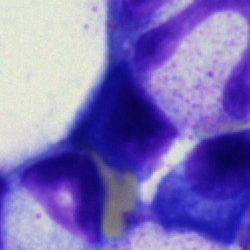
Single-cell crop from a bone marrow smear: artefact.